Bone marrow aspirate smear. MGG-stained
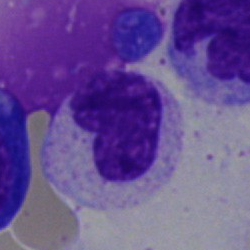

The classification is eosinophilic granulocyte.